May-Grünwald-Giemsa stain · bone marrow smear.
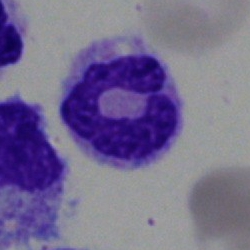 This is a neutrophil (segmented).